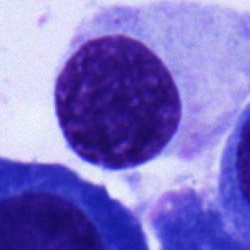 This is a plasmacyte.